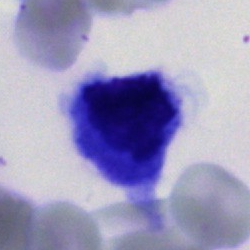

Q: Which cell type is shown here?
A: Unidentifiable cell.